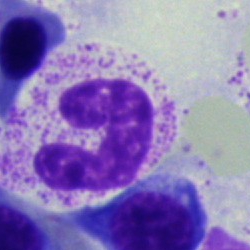 Q: What is shown here?
A: A band neutrophil.